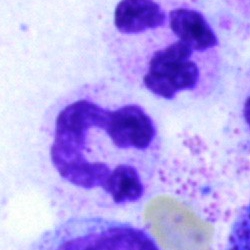 Neutrophil (segmented).